40× oil immersion. Bone marrow aspirate smear
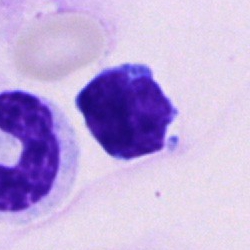Q: What cell is this?
A: It is a lymphocyte.